Peripheral blood smear · image size 400×400 · cropped around one cell — 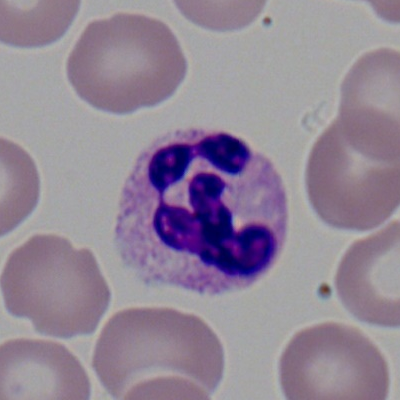Cell — neutrophil (segmented).